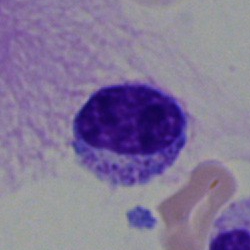
Showing a myelocyte.